Image size 250×250; Pappenheim-stained; bone marrow aspirate smear: 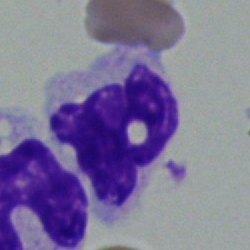 This is a monocyte.